Bone marrow aspirate smear. May-Grünwald-Giemsa/Pappenheim stain. 250×250.
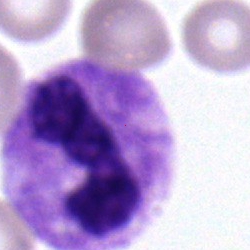 This is a stab cell.